Bone marrow smear · Pappenheim-stained
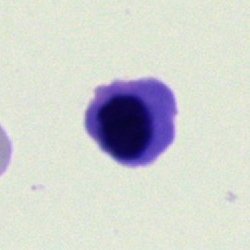

Erythroblast.